Bone marrow aspirate smear:
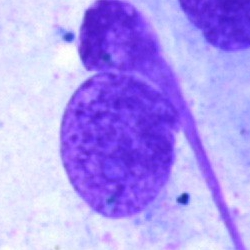 Classification = artefact.